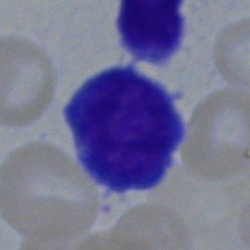
Single-cell crop from a bone marrow smear: lymphocyte.